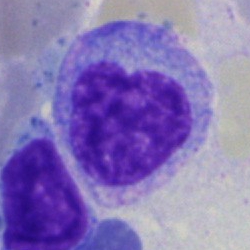
A monocyte on a bone marrow smear.